Bone marrow aspirate smear. May-Grünwald-Giemsa/Pappenheim stain — 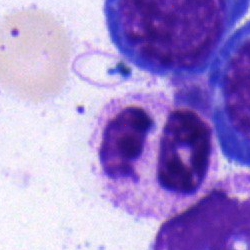

A polymorphonuclear neutrophil.